Bone marrow aspirate smear: 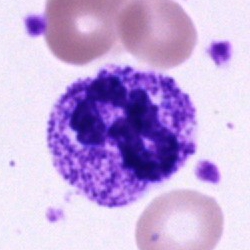 {"cell_type": "neutrophil (segmented)", "lineage": "myeloid"}